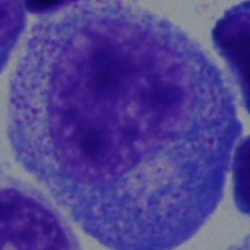 The classification is promyelocyte.